Cropped around one cell. Bone marrow smear
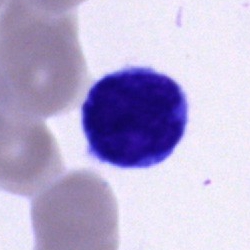 The cell shown is a lymphocyte.